Bone marrow aspirate smear:
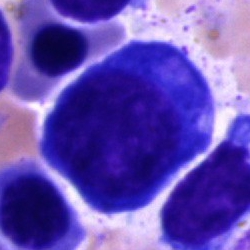A proerythroblast.